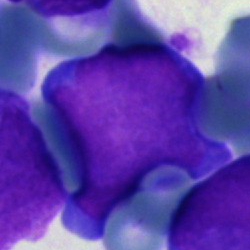Specimen: bone marrow smear.
Cell type: blast.